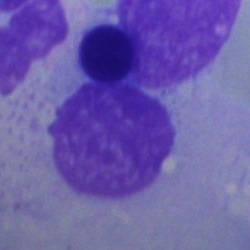Q: What is shown here?
A: It is an artefact.